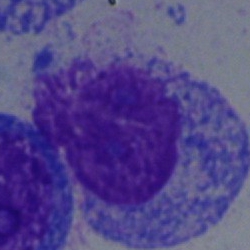

Cell type — blast.